Bone marrow aspirate smear
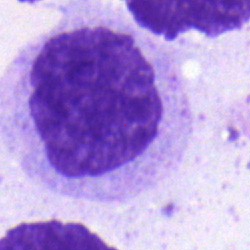
Q: What is shown here?
A: Myelocyte.